Peripheral blood film:
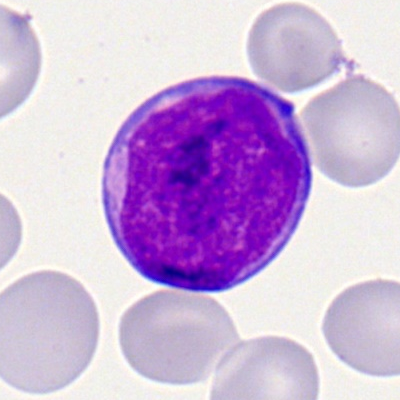

Myeloid blast.